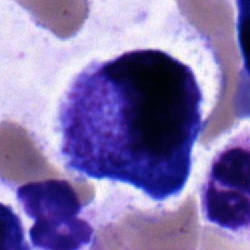Impression → promyelocyte.